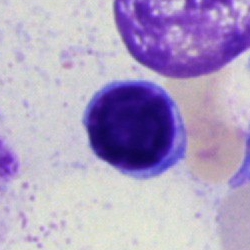 Q: What type of cell is this?
A: It is a lymphocyte.